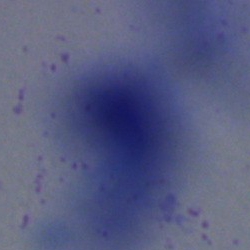 Q: What is shown here?
A: An artifact.